Bone marrow aspirate smear:
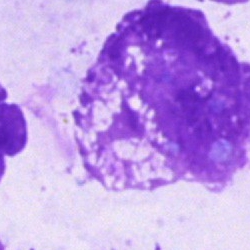

{"cell_type": "artefact"}